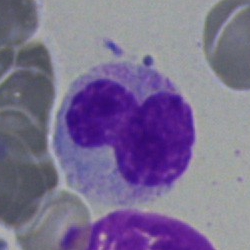

{"cell_type": "polymorphonuclear neutrophil"}